Brightfield, 40× oil-immersion objective; bone marrow smear.
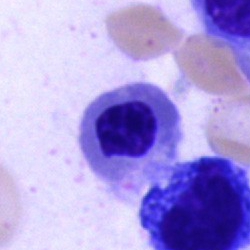
Q: Which cell type is shown here?
A: Nucleated red blood cell.